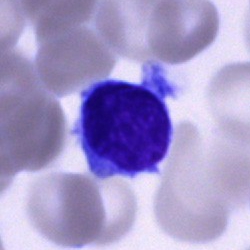 Q: What is shown here?
A: This is a lymphocyte.